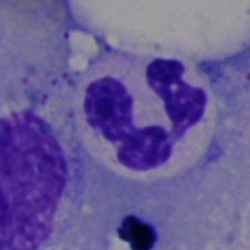 Classification = segmented neutrophil.